Bone marrow aspirate smear; MGG-stained.
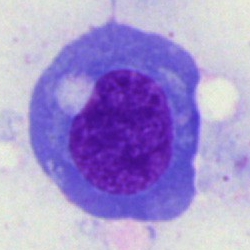
Q: What cell is this?
A: Nucleated red blood cell.